Bone marrow aspirate smear: 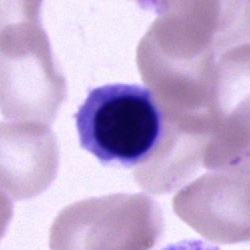
Morphology consistent with a nucleated red cell.